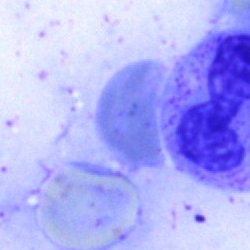
Specimen: bone marrow smear.
Cell: artefact.